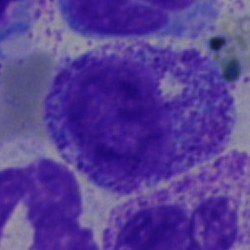
Specimen: bone marrow aspirate smear.
Morphological class: myelocyte.
Lineage: myeloid.